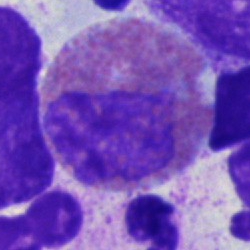 Eosinophil.